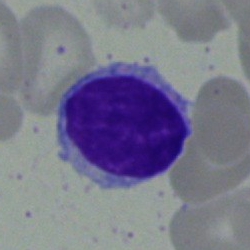
Specimen: bone marrow aspirate smear.
Morphological class: lymphocyte.
Lineage: lymphoid.